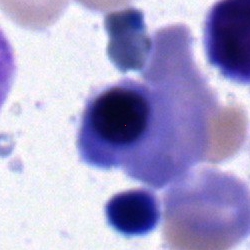 A normoblast on a bone marrow smear.